Bone marrow aspirate smear; May-Grünwald-Giemsa stain — 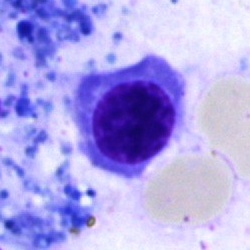
Cell type — nucleated red cell.